Peripheral blood smear · brightfield, 100× oil-immersion objective.
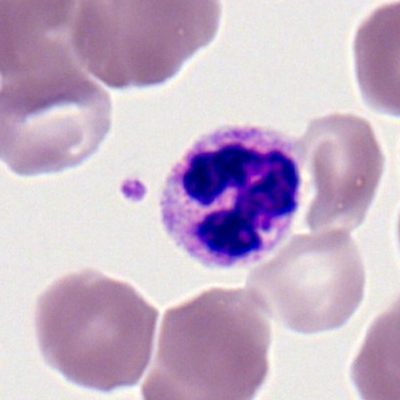Q: What is the morphological classification of this cell?
A: This is a segmented neutrophil.